Bone marrow aspirate smear: 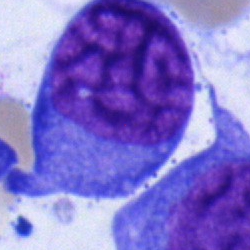

Classification = blast cell.